Bone marrow smear
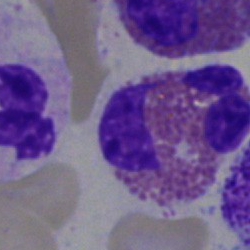

Specimen: bone marrow smear.
Morphological class: eosinophil.
Lineage: myeloid.